Bone marrow aspirate smear.
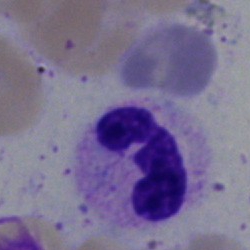Morphological class: polymorphonuclear neutrophil.